Bone marrow smear
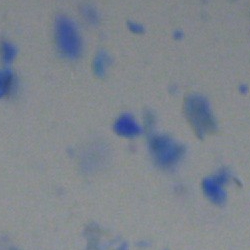Impression → artifact.